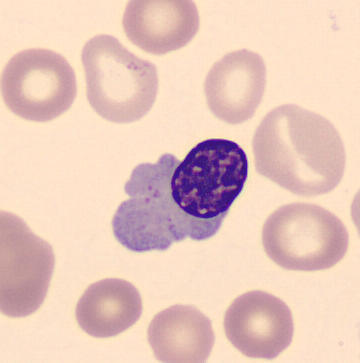The cell shown is an erythroblast. Peripheral blood smear.